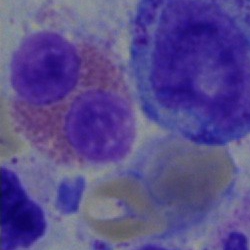
Cell at the center identified as an eosinophilic granulocyte.